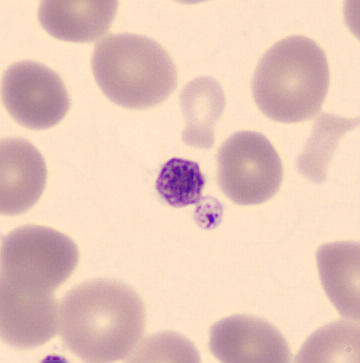Morphology consistent with a platelet. Image size 360×363; peripheral blood film.